Single-cell crop. Bone marrow smear: 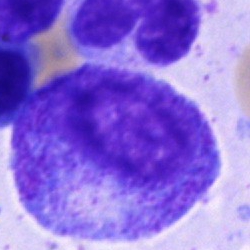

Q: What type of cell is this?
A: Promyelocyte.